Bone marrow smear
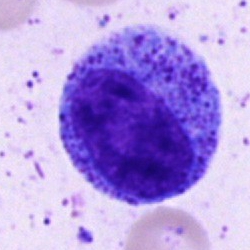 Q: Which cell type is shown here?
A: It is a promyelocyte.